Bone marrow aspirate smear.
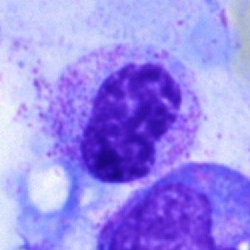
Specimen: bone marrow aspirate smear.
Cell: band-form neutrophil.
Lineage: myeloid.